Bone marrow smear: 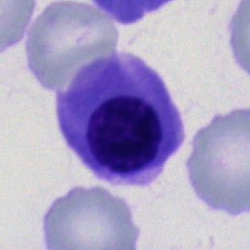

Morphology consistent with a nucleated red blood cell.